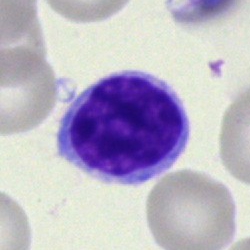

Specimen: bone marrow smear.
Classification: lymphocyte.
Lineage: lymphoid.